Peripheral blood smear — 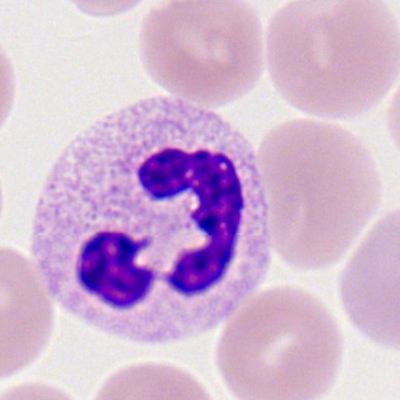

{"cell_type": "neutrophil (segmented)"}